Bone marrow smear.
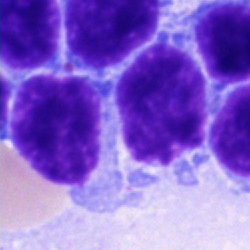 Cell at the center identified as a lymphocyte.